Peripheral blood smear — 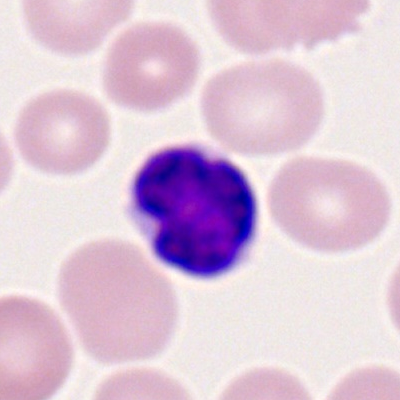Impression → typical lymphocyte.